Bone marrow smear — 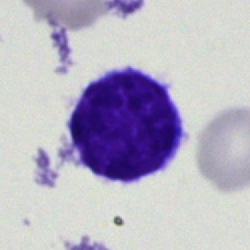 Q: What is shown here?
A: It is a lymphocyte.